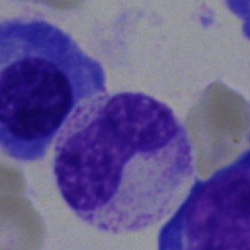 Bone marrow aspirate smear, cell at the center — stab cell.